Bone marrow aspirate smear — 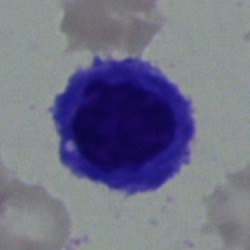
Classification — plasmacyte.